Bone marrow smear. 40× objective, oil immersion. Cell of interest centered in the field — 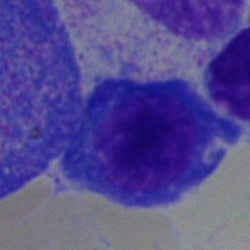The classification is plasmacyte.